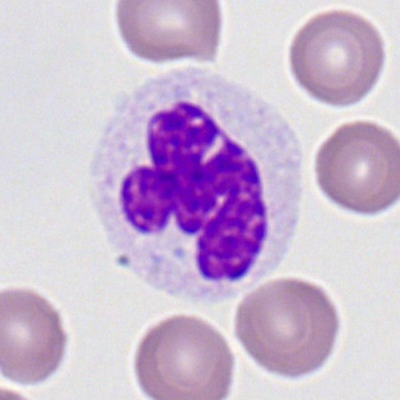

Peripheral blood film, cell at the center — segmented neutrophil.